Romanowsky-stained. Peripheral blood smear — 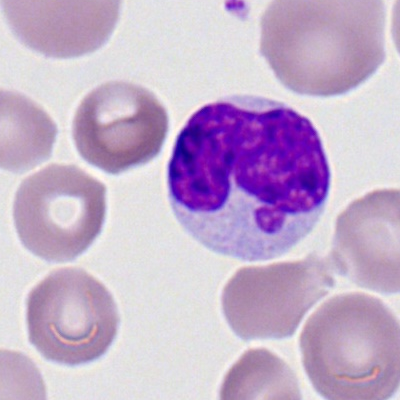
Q: Which cell type is shown here?
A: It is a monocyte.